Bone marrow smear; brightfield microscopy, 40× oil immersion; image size 250×250: 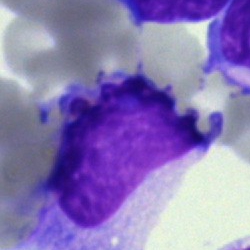Q: What is shown here?
A: This is a blast.